Bone marrow smear: 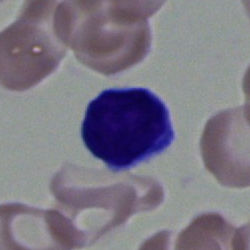

Specimen: bone marrow aspirate smear.
Classification: lymphocyte.